Bone marrow smear
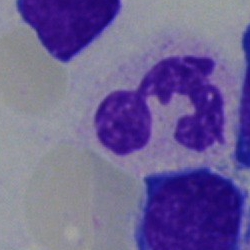Impression — polymorphonuclear neutrophil.